250 by 250 pixels; May-Grünwald-Giemsa/Pappenheim stain; bone marrow smear
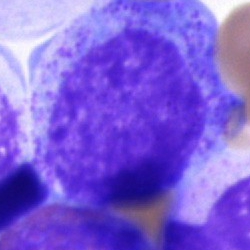

The morphological class is progranulocyte.